Bone marrow smear
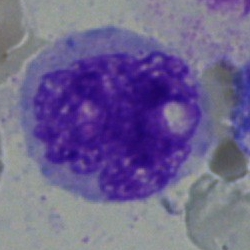Q: What type of cell is this?
A: This is a monocyte.